Bone marrow smear
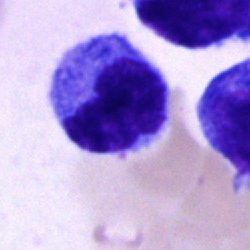
Q: What cell is this?
A: It is an unidentifiable cell.